Bone marrow aspirate smear.
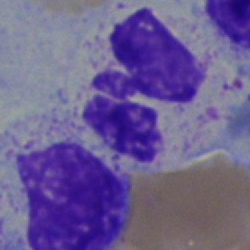Morphology consistent with a neutrophil (segmented).